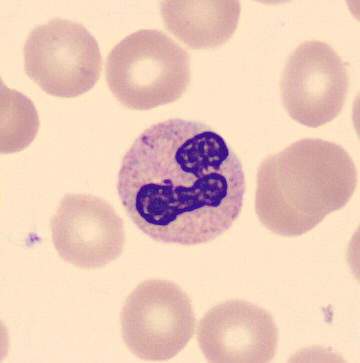

The morphological class is neutrophil (segmented).